Bone marrow smear — 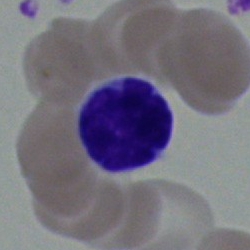

Q: What cell is this?
A: It is a lymphocyte.